Bone marrow aspirate smear.
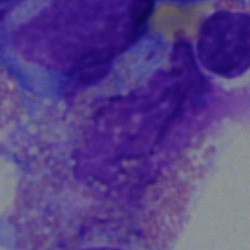

Showing an eosinophil.